Brightfield, 40× oil-immersion objective. Bone marrow aspirate smear: 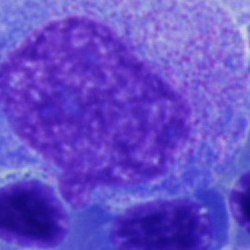
Showing a myelocyte.